Bone marrow smear.
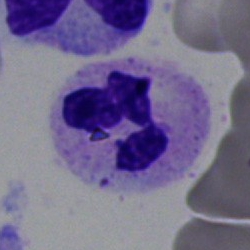 Impression → neutrophil (segmented).